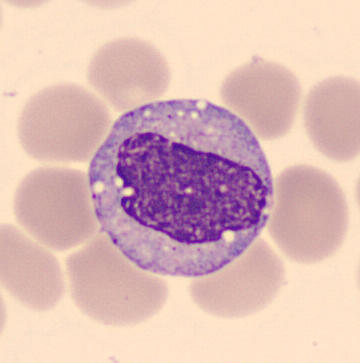Cell — monocyte. Peripheral blood smear.